Peripheral blood film
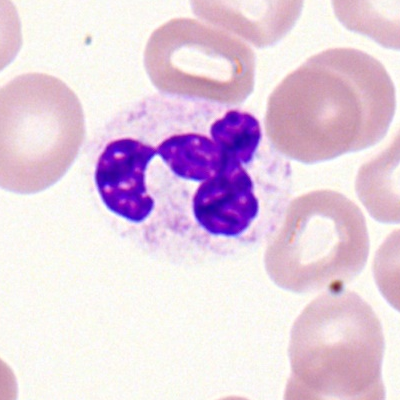

A segmented neutrophil.